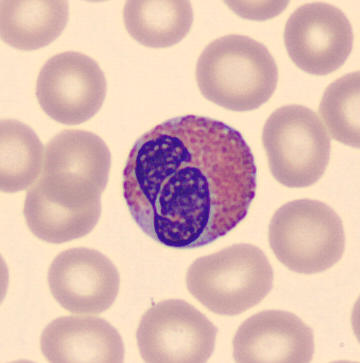

Image: Peripheral blood film. Cell type = eosinophilic granulocyte.